Bone marrow smear
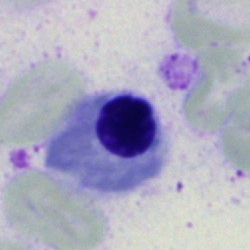
Cell type — normoblast.